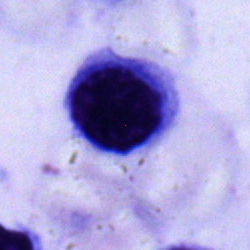 Cell at the center identified as a normoblast.